Peripheral blood film. 400 by 400 pixels. 100× objective, oil immersion: 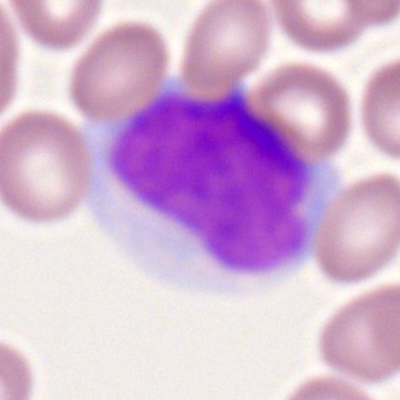 A monocyte.